Bone marrow smear.
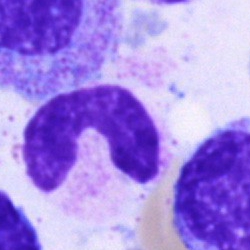 Q: What cell is this?
A: This is a stab cell.